Peripheral blood film · 100× oil immersion
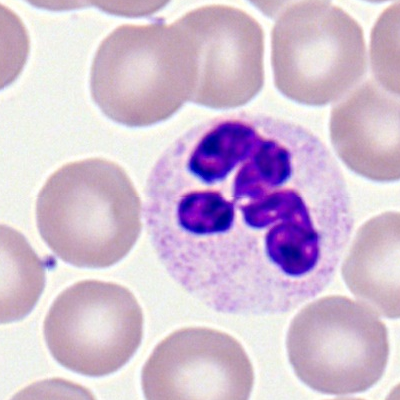
Classification: neutrophil (segmented).